Bone marrow aspirate smear.
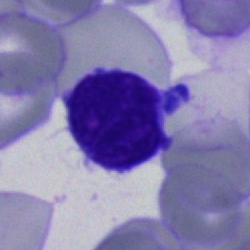
Cell at the center identified as a lymphocyte.